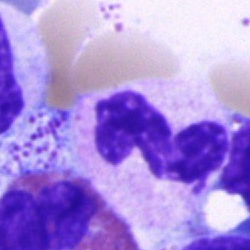Impression → segmented neutrophil.